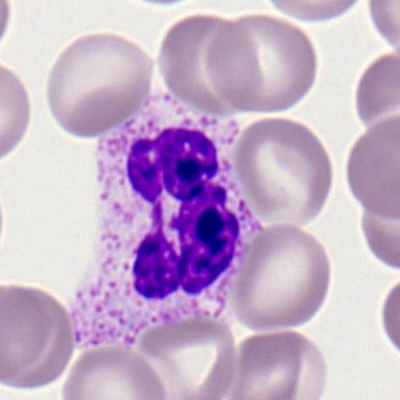 Morphological class: neutrophil (segmented).